May-Grünwald-Giemsa/Pappenheim stain; bone marrow aspirate smear; 250 by 250 pixels: 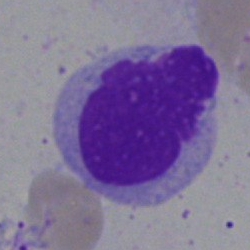

The classification is artefact.